250×250 · bone marrow smear — 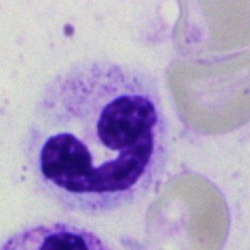

Morphology consistent with a polymorphonuclear neutrophil.